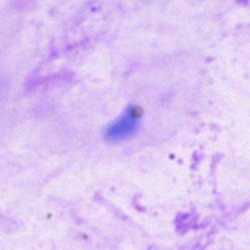 This is an artifact.